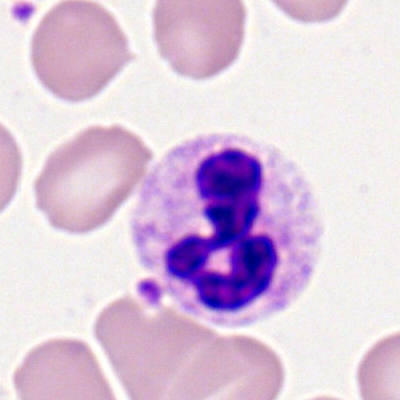

The morphological class is polymorphonuclear neutrophil.